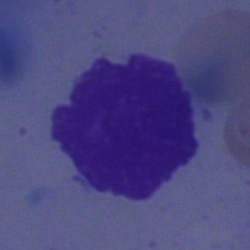 Morphological class: artefact.